Brightfield microscopy, 40× oil immersion; Pappenheim-stained; bone marrow aspirate smear — 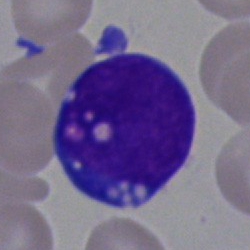 Morphology consistent with a blast.